40× oil immersion. Bone marrow aspirate smear
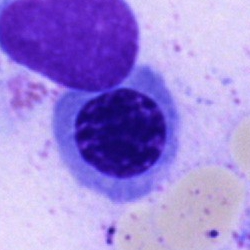

Nucleated red blood cell.